Bone marrow aspirate smear. May-Grünwald-Giemsa/Pappenheim stain: 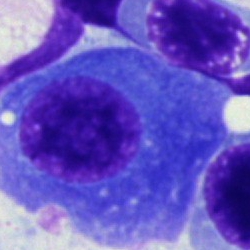Morphology — plasma cell.